Bone marrow aspirate smear; brightfield, 40× oil-immersion objective: 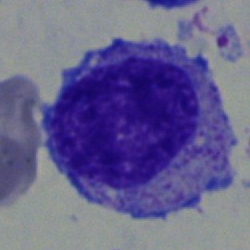
Morphology consistent with a myelocyte.